250×250 px · bone marrow aspirate smear · brightfield microscopy, 40× oil immersion: 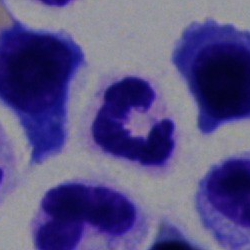

{"cell_type": "neutrophil (segmented)"}